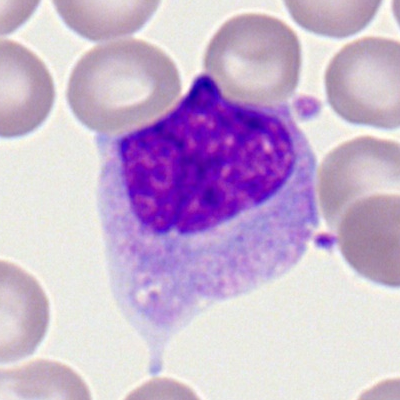

Cell at the center identified as a monocyte.